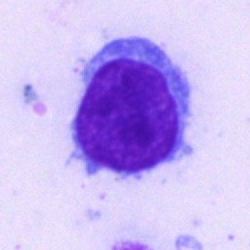

Showing a lymphocyte.